Bone marrow smear: 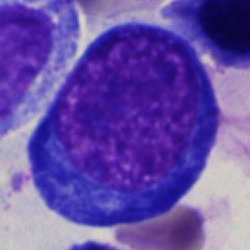 The classification is pronormoblast.